Bone marrow aspirate smear.
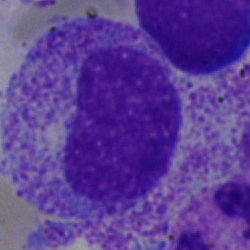

The morphological class is metamyelocyte.